Bone marrow aspirate smear.
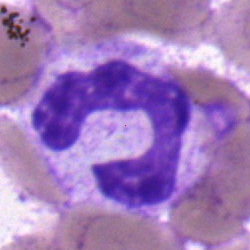The cell type is band-form neutrophil.